M8 digital microscope (Precipoint), 100× oil immersion · peripheral blood film:
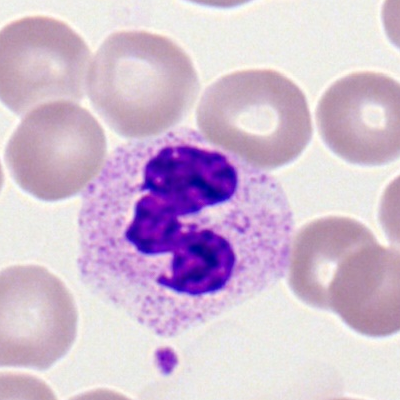
The cell shown is a polymorphonuclear neutrophil.